Bone marrow smear: 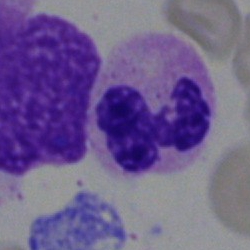
Cell at the center identified as a neutrophil (segmented).